Single-cell crop; bone marrow aspirate smear:
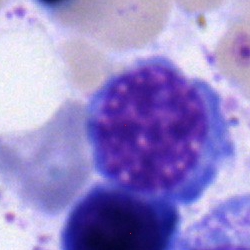

Morphological class: erythroblast.